Bone marrow smear; brightfield, 40× oil-immersion objective.
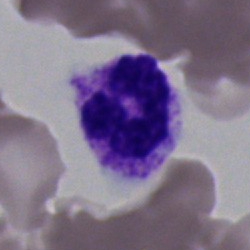 Classification — polymorphonuclear neutrophil.